Peripheral blood film. Cropped around one cell — 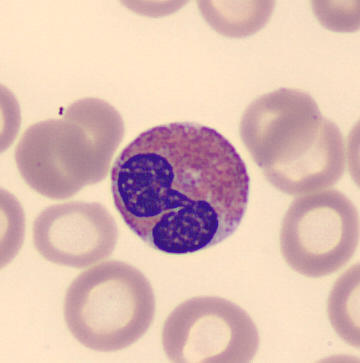
Morphology consistent with an eosinophil.